Cell of interest centered in the field; bone marrow smear — 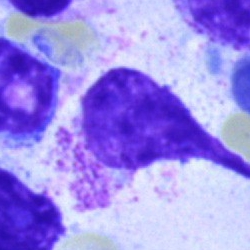
Showing an artefact.